Bone marrow aspirate smear · brightfield microscopy, 40× oil immersion:
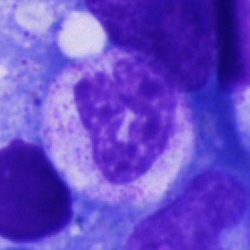
The cell shown is a polymorphonuclear neutrophil.